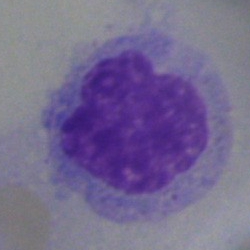
Q: Which cell type is shown here?
A: Monocyte.